Bone marrow aspirate smear: 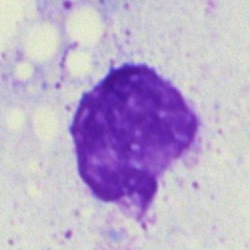
Specimen: bone marrow smear.
Classification: artefact.